Bone marrow smear.
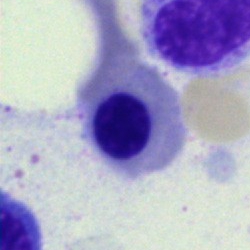

Q: What is shown here?
A: Erythroblast.